Bone marrow aspirate smear — 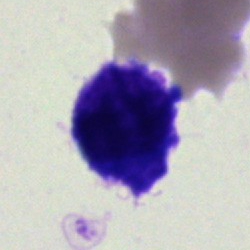
Q: What is shown here?
A: An artefact.